Bone marrow aspirate smear · cropped around one cell · Pappenheim-stained
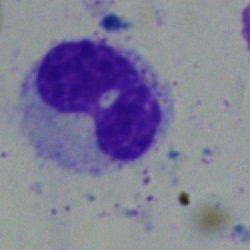
Cell — band-form neutrophil.